Bone marrow aspirate smear:
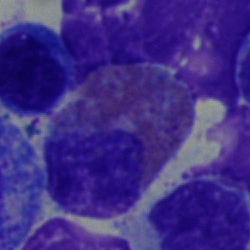
Impression — eosinophilic granulocyte.